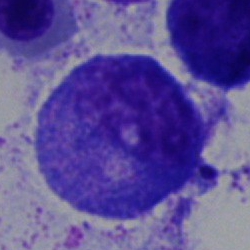
{"cell_type": "promyelocyte", "lineage": "myeloid"}